Cropped around one cell; 250 by 250 pixels; bone marrow aspirate smear:
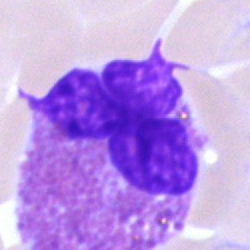 Morphology → eosinophilic granulocyte.